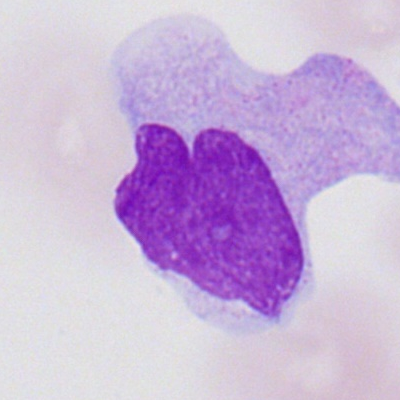

Q: Which cell type is shown here?
A: It is a monocyte.